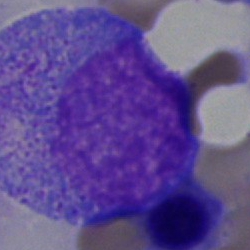

Morphology → progranulocyte.